Brightfield microscopy, 40× oil immersion; bone marrow aspirate smear:
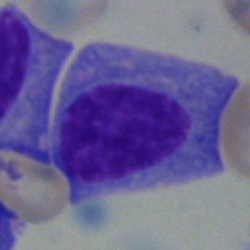Cell: plasma cell.